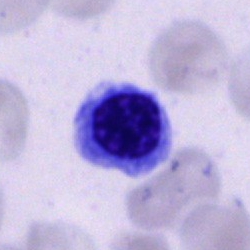

The classification is nucleated red cell.